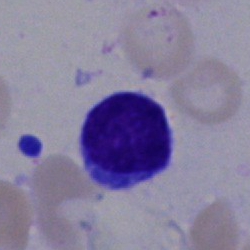
Cell — lymphocyte.